May-Grünwald-Giemsa-stained. Peripheral blood film:
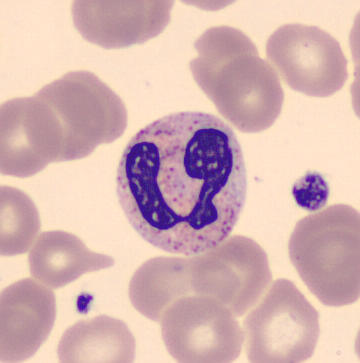 Showing a polymorphonuclear neutrophil.